Bone marrow aspirate smear:
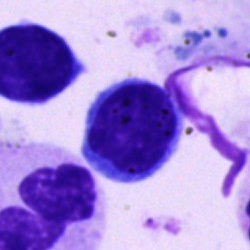

Q: Which cell type is shown here?
A: It is a lymphocyte.